Bone marrow smear:
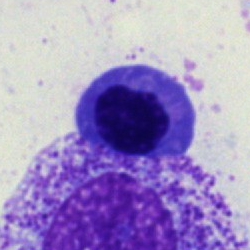 Nucleated red blood cell.